Single-cell crop. Bone marrow aspirate smear: 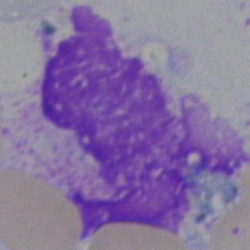

Q: What is shown here?
A: An artifact.